Bone marrow smear — 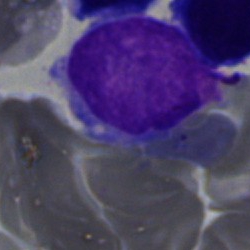

Morphological class = blast cell.